Peripheral blood smear.
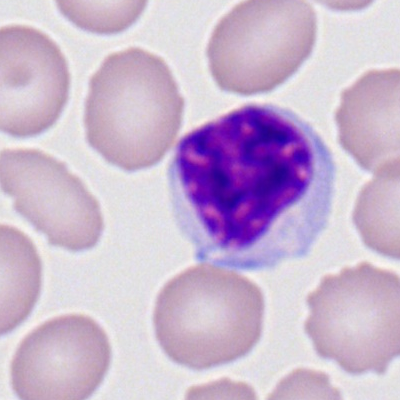Q: Which cell type is shown here?
A: It is a lymphocyte.